40× objective, oil immersion; bone marrow smear:
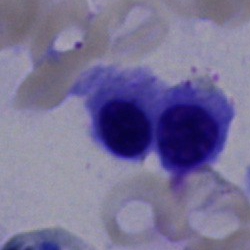

Q: Which cell type is shown here?
A: Nucleated red cell.